Bone marrow smear
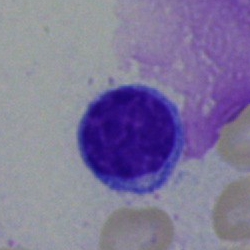

The cell shown is a lymphocyte.